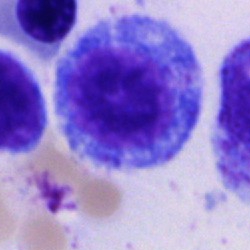
Showing a promyelocyte.